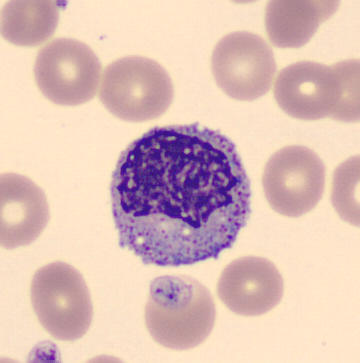Identified as a myelocyte.
Image: Peripheral blood smear.